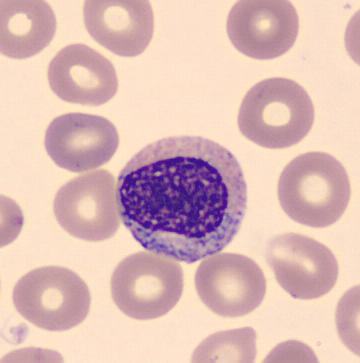 Impression — myelocyte.

CellaVision DM96 digital cell image · cell of interest centered in the field · peripheral blood smear.